MGG-stained; bone marrow smear; image size 250×250: 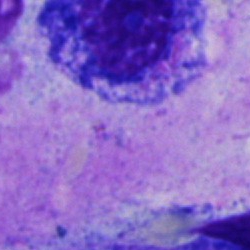 Cell at the center identified as an artefact.